Peripheral blood smear: 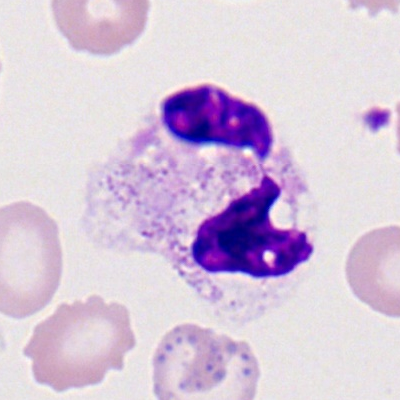 The cell shown is a neutrophil (segmented).